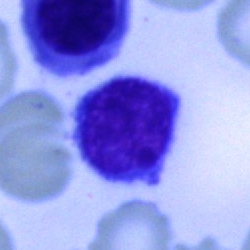
{"cell_type": "lymphocyte", "lineage": "lymphoid"}